40× objective, oil immersion. May-Grünwald-Giemsa stain. Bone marrow smear.
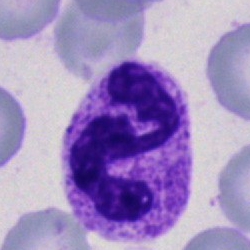
Q: What type of cell is this?
A: A segmented neutrophil.